Bone marrow aspirate smear — 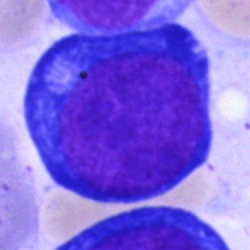
The cell is pronormoblast.